Bone marrow aspirate smear · cell of interest centered in the field · 250×250 px — 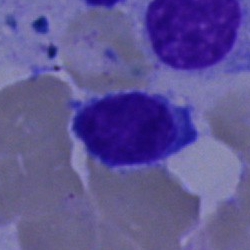
Impression — lymphocyte.